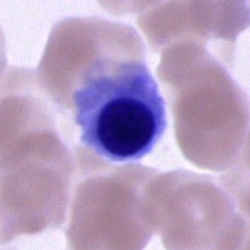 Q: Identify the cell.
A: A nucleated red cell.